Image size 250×250. Bone marrow smear:
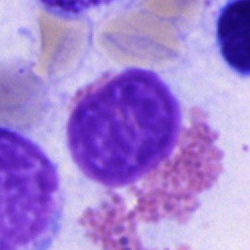
An eosinophil.